Bone marrow aspirate smear; 40× oil immersion: 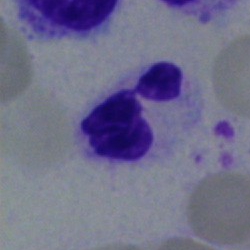
The morphological class is segmented neutrophil.